Bone marrow smear: 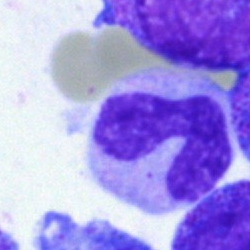
A stab cell.